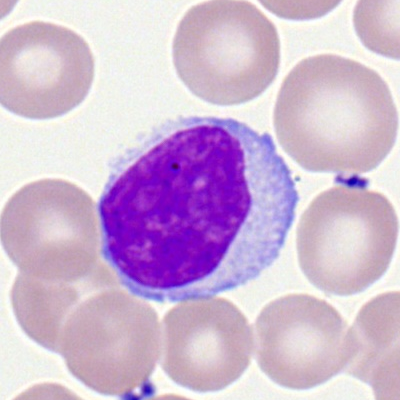
Peripheral blood film, cell at the center — lymphocyte.